40× oil immersion. Bone marrow aspirate smear
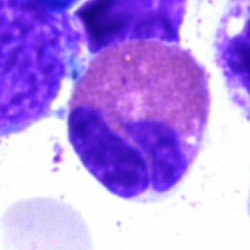
Eosinophil.